Cell of interest centered in the field. Bone marrow aspirate smear
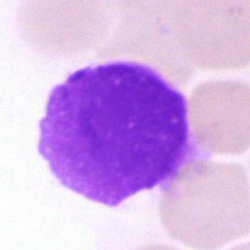
Specimen: bone marrow smear.
Classification: artefact.